Bone marrow aspirate smear.
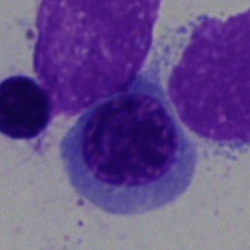

A nucleated red blood cell.